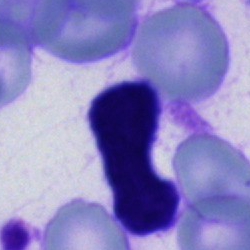 An unidentifiable cell.